Bone marrow aspirate smear.
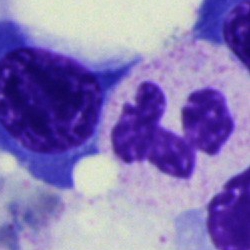

Cell type — neutrophil (segmented).